Bone marrow smear.
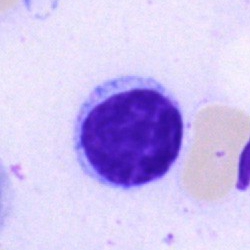Showing a lymphocyte.